May-Grünwald-Giemsa/Pappenheim stain. Bone marrow aspirate smear: 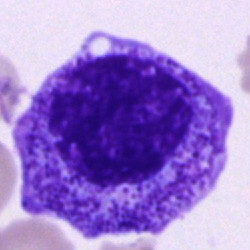

Impression — promyelocyte.